Bone marrow smear:
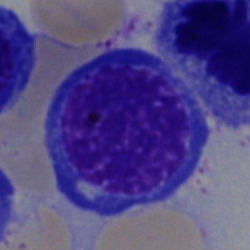

Specimen: bone marrow aspirate smear.
Morphological class: erythroblast.
Lineage: erythroid.